Bone marrow smear.
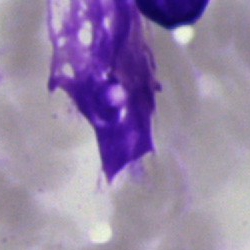

The cell shown is an artifact.